May-Grünwald-Giemsa/Pappenheim stain. Bone marrow aspirate smear: 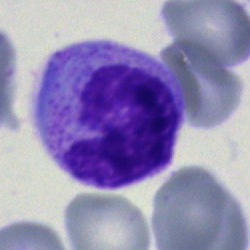

Impression — monocyte.